May-Grünwald-Giemsa stain · bone marrow aspirate smear — 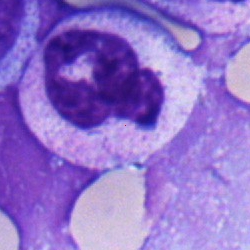 Specimen: bone marrow smear.
Cell type: segmented neutrophil.